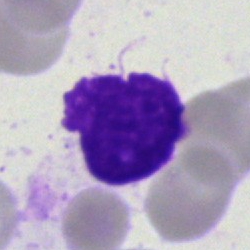

Classification: artifact.